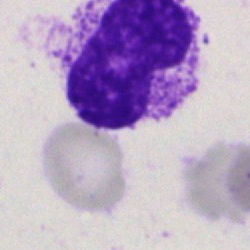 Specimen: bone marrow smear.
Cell: artifact.